Bone marrow smear · cell of interest centered in the field · 40× oil immersion.
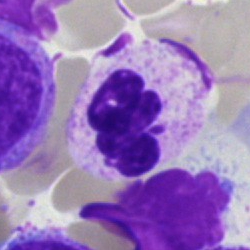

A neutrophil (segmented).